Bone marrow smear:
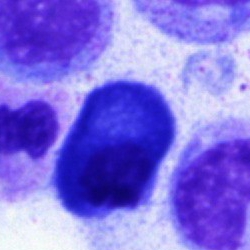 Impression — plasmacyte.